Bone marrow aspirate smear — 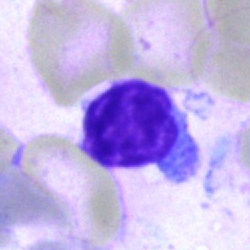This is a lymphocyte.